Bone marrow smear.
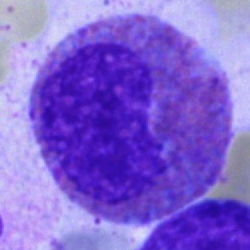Morphological class = eosinophilic granulocyte.